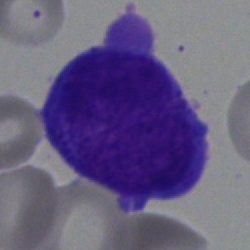

The cell type is blast.